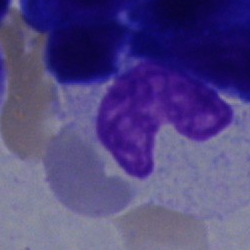Impression → artifact.